Bone marrow smear · Pappenheim-stained · 250 by 250 pixels.
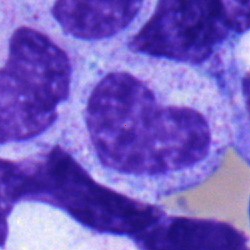
Cell at the center identified as a metamyelocyte.